250 by 250 pixels. Bone marrow aspirate smear: 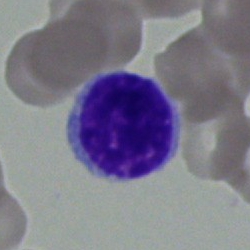Lymphocyte.